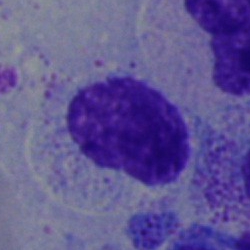Q: Which cell type is shown here?
A: Myelocyte.